Bone marrow smear · 250×250
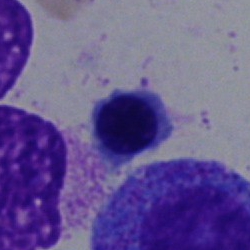Erythroblast.